Peripheral blood smear:
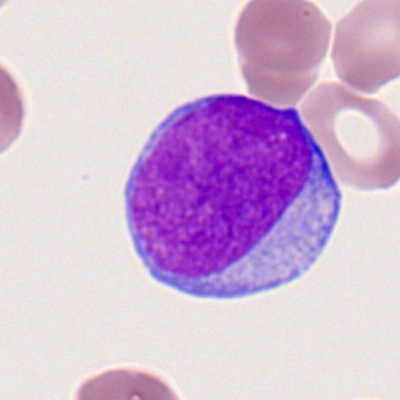
Myeloblast.